Bone marrow aspirate smear.
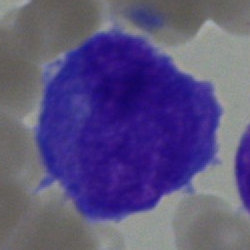Specimen: bone marrow aspirate smear.
Cell: blast.